Bone marrow aspirate smear
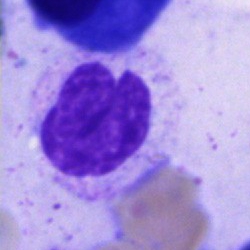Cell type = neutrophil (band).